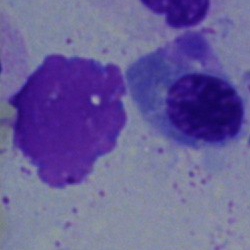 Impression — nucleated red cell.